Bone marrow aspirate smear. 40× objective, oil immersion: 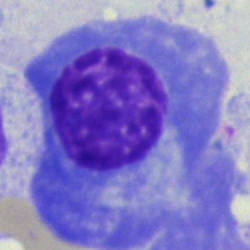 Cell at the center identified as a plasmacyte.